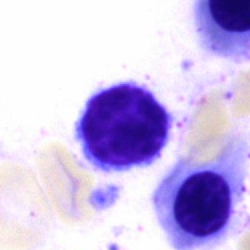Bone marrow aspirate smear, cell at the center — lymphocyte.